Bone marrow smear. Image size 250×250:
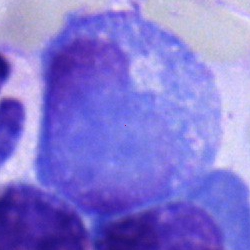 A progranulocyte.